Bone marrow smear — 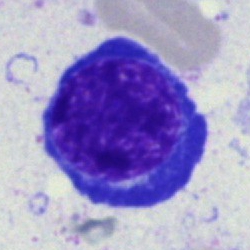

Q: What cell is this?
A: A normoblast.